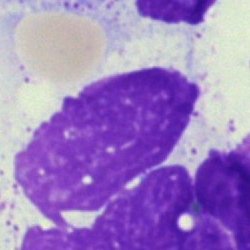
Showing an artefact.